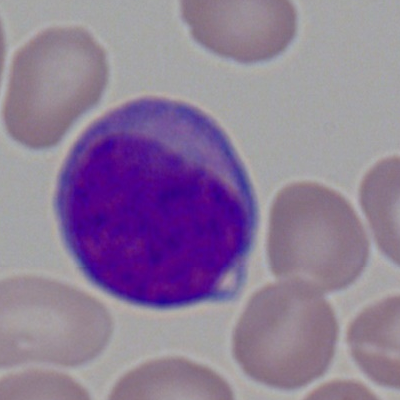Cell — myeloblast.